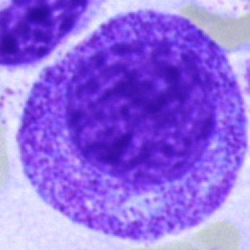This is a myelocyte.